Bone marrow smear. 40× oil immersion
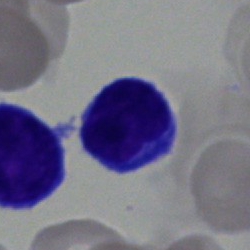

Cell = lymphocyte.